Bone marrow smear: 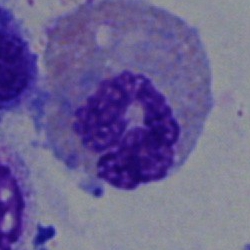The cell type is eosinophil.